Bone marrow aspirate smear:
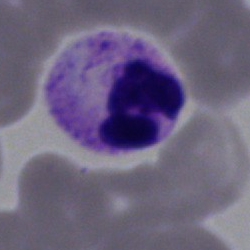
This is a segmented neutrophil.